Bone marrow aspirate smear; field centered on one cell; 250×250 px:
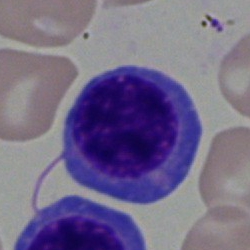Cell type — nucleated red cell.